Bone marrow smear.
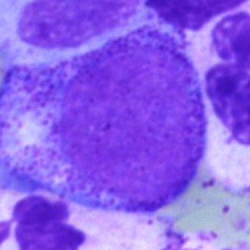

The cell type is progranulocyte.